Single-cell crop; May-Grünwald-Giemsa stain; bone marrow aspirate smear:
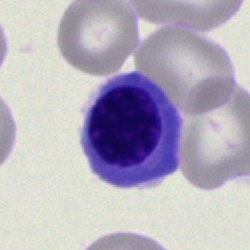 Erythroblast.